Bone marrow smear · brightfield, 40× oil-immersion objective · May-Grünwald-Giemsa/Pappenheim stain — 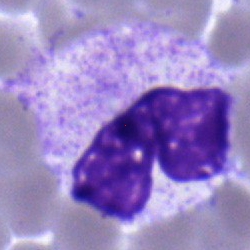

Morphology consistent with a stab cell.